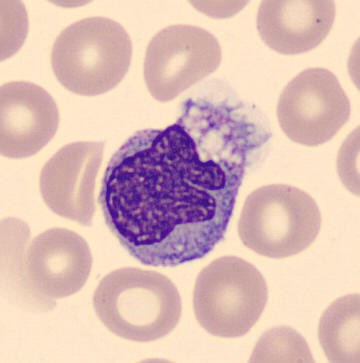
Specimen: peripheral blood film.
Morphological class: monocyte.
Lineage: myeloid.